Bone marrow aspirate smear.
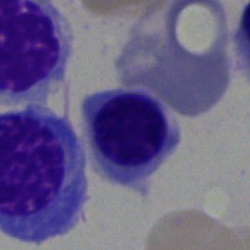 Specimen: bone marrow smear.
Morphological class: nucleated red cell.
Lineage: erythroid.